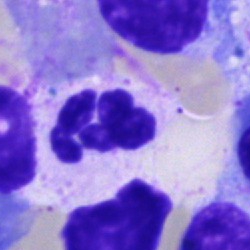

Classification: neutrophil (segmented).